Brightfield, 40× oil-immersion objective; bone marrow smear:
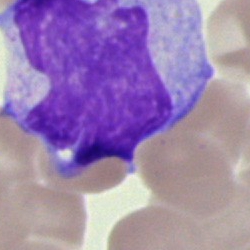
Q: What is shown here?
A: This is a monocyte.